Bone marrow smear:
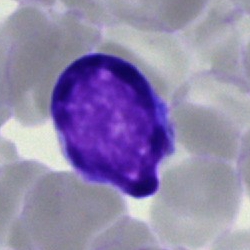 This is a lymphocyte.